Bone marrow smear
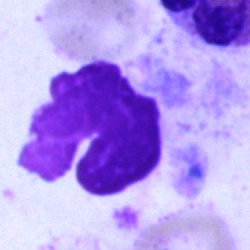 Specimen: bone marrow smear.
Classification: artefact.